Bone marrow smear.
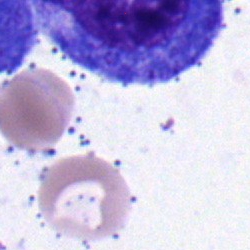 Progranulocyte.